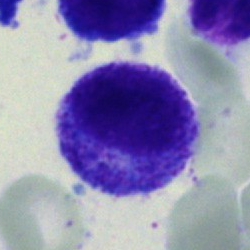
The morphological class is promyelocyte.